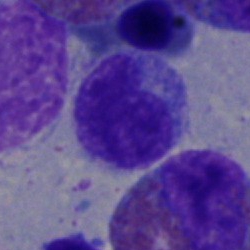 This is a lymphocyte.